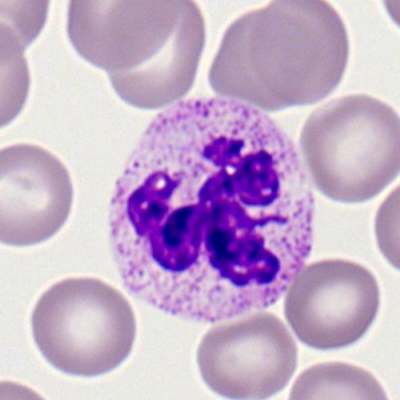Classification: neutrophil (segmented).